250 by 250 pixels. Bone marrow smear.
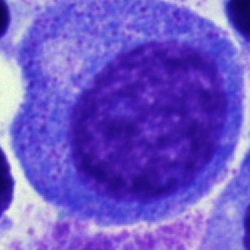
Cell — progranulocyte.